Bone marrow smear: 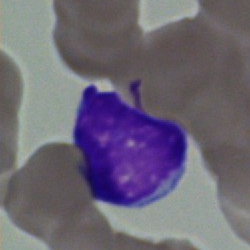 Morphology consistent with a lymphocyte.